Bone marrow aspirate smear — 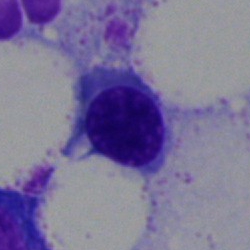

Morphology consistent with a normoblast.